Bone marrow aspirate smear. Brightfield, 40× oil-immersion objective
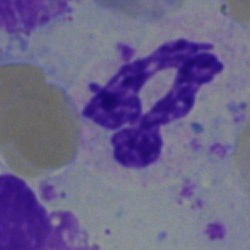 Showing a segmented neutrophil.